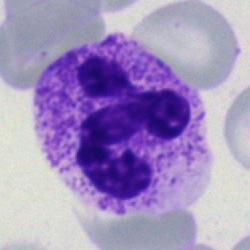 Q: What is shown here?
A: A segmented neutrophil.